Single-cell crop · peripheral blood film:
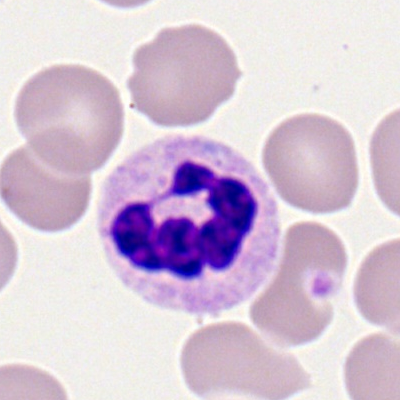
Q: Which cell type is shown here?
A: This is a neutrophil (segmented).